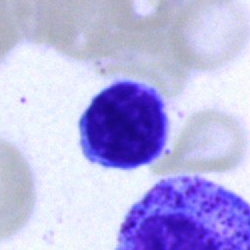 {"cell_type": "lymphocyte", "lineage": "lymphoid"}